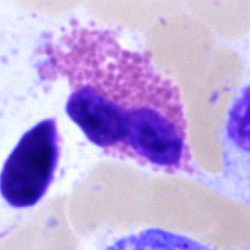 Bone marrow aspirate smear, cell at the center — eosinophil.